Bone marrow aspirate smear; field centered on one cell; brightfield, 40× oil-immersion objective.
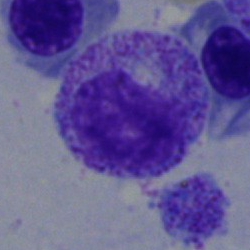 A myelocyte.